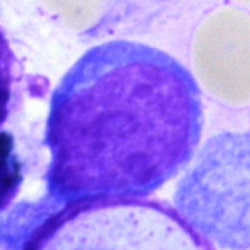 This is a blast.